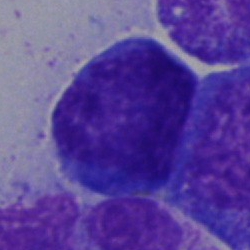 Bone marrow smear showing a lymphocyte.